400×400. Peripheral blood film. Cropped around one cell:
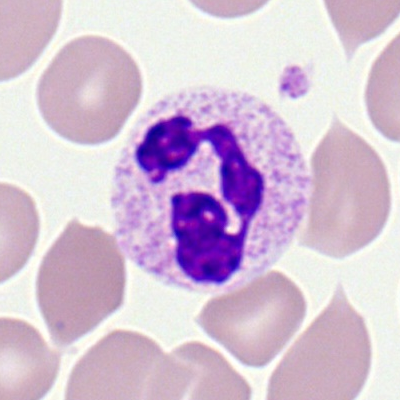Cell at the center identified as a neutrophil (segmented).